Bone marrow smear · 40× objective, oil immersion · single-cell crop:
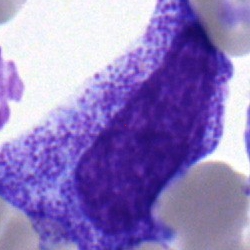

Impression — progranulocyte.